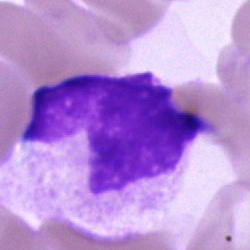 The cell shown is an artefact.